Bone marrow aspirate smear; May-Grünwald-Giemsa stain; 250×250 px
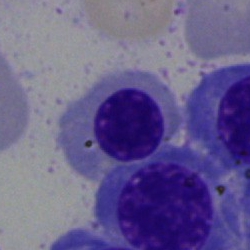

Morphological class: nucleated red blood cell.